Peripheral blood film:
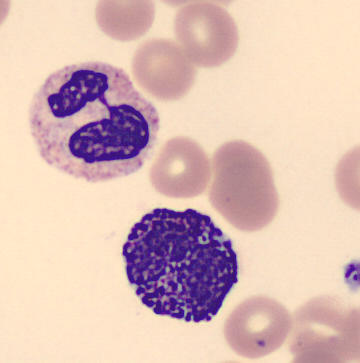
Q: What is shown here?
A: A basophil.